100× oil immersion; peripheral blood film.
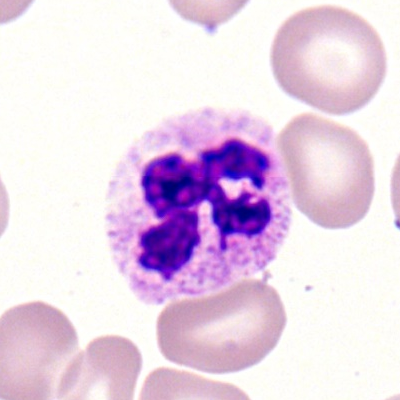Morphology — segmented neutrophil.